Bone marrow aspirate smear
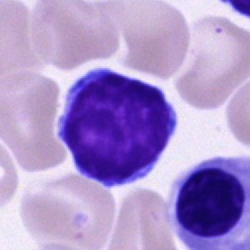Q: What type of cell is this?
A: It is a lymphocyte.